Bone marrow aspirate smear: 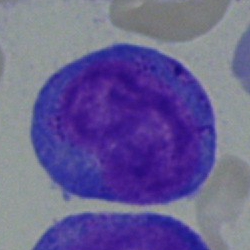 Morphology consistent with a progranulocyte.